Bone marrow aspirate smear
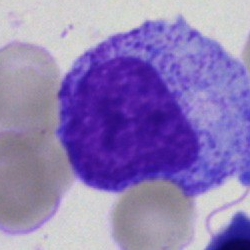 Progranulocyte.